Field centered on one cell; brightfield microscopy, 40× oil immersion; bone marrow aspirate smear
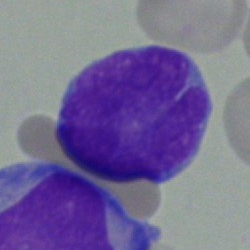 The cell shown is a blast.